Bone marrow aspirate smear
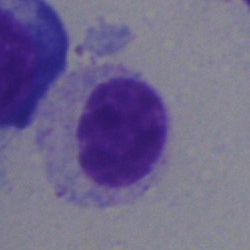 Impression → myelocyte.